Bone marrow smear; cell of interest centered in the field; brightfield, 40× oil-immersion objective:
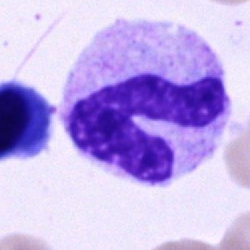
Morphology — polymorphonuclear neutrophil.